250×250; bone marrow aspirate smear
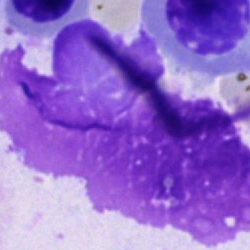
Showing an artifact.